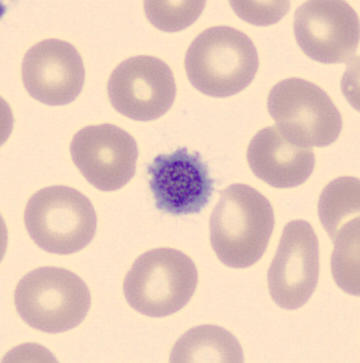Image: Peripheral blood film.
Morphological class: platelet.